Bone marrow smear; 40× oil immersion; cropped around one cell.
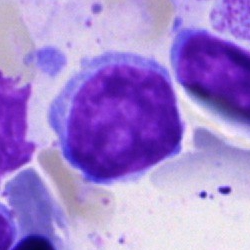 Cell type — lymphocyte.